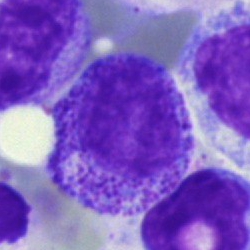
Q: What type of cell is this?
A: It is a myelocyte.